Bone marrow aspirate smear.
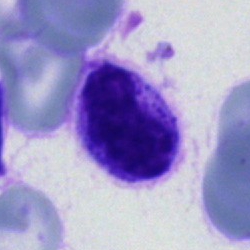 {"cell_type": "unidentifiable cell"}